Bone marrow smear:
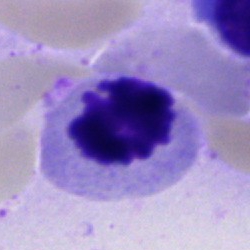
Morphology consistent with a nucleated red blood cell.